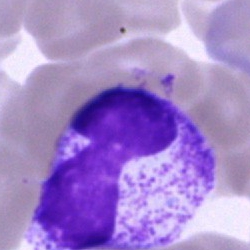
This is a neutrophil (segmented).